Brightfield microscopy, 40× oil immersion. Bone marrow aspirate smear — 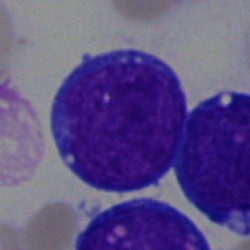 The morphological class is blast.